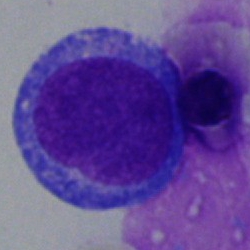 The cell type is blast cell.